Bone marrow aspirate smear: 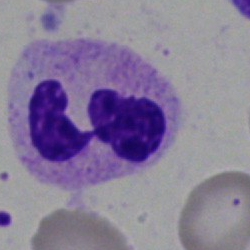

{"cell_type": "neutrophil (segmented)", "lineage": "myeloid"}